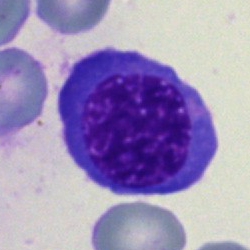

Single-cell crop from a bone marrow smear: normoblast.